Peripheral blood smear · M8 digital microscope (Precipoint), 100× oil immersion · Romanowsky stain
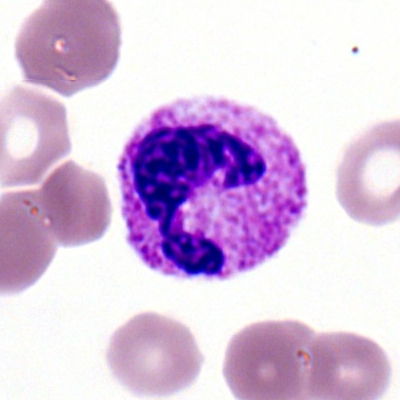

Morphology → polymorphonuclear neutrophil.